M8 digital microscope (Precipoint), 100× oil immersion. Peripheral blood smear. Single-cell crop
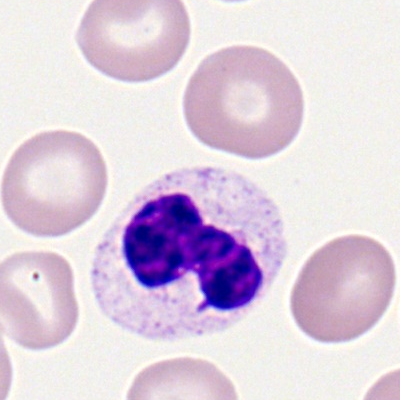
Polymorphonuclear neutrophil.